Romanowsky-stained; cropped around one cell; peripheral blood film:
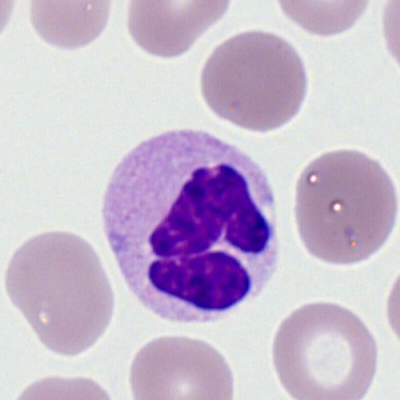
Showing a neutrophil (segmented).